Bone marrow aspirate smear — 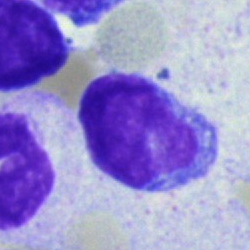
{"cell_type": "lymphocyte"}